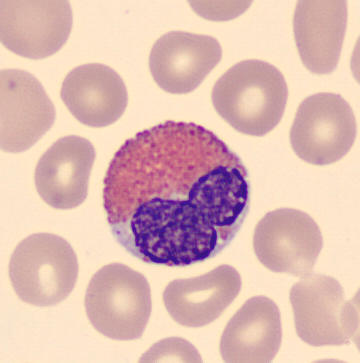 Image: Peripheral blood smear. Field centered on one cell. Morphology → eosinophilic granulocyte.